Peripheral blood film.
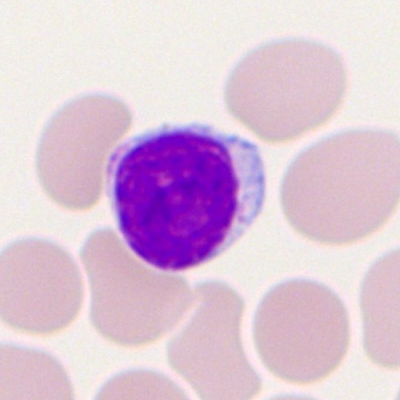 Impression — typical lymphocyte.